Bone marrow smear — 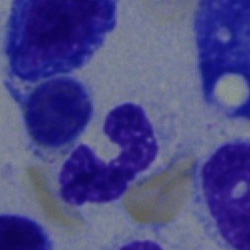
The cell shown is a polymorphonuclear neutrophil.